250×250. Bone marrow smear.
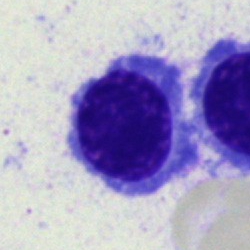
Specimen: bone marrow aspirate smear.
Classification: erythroblast.
Lineage: erythroid.